Cropped around one cell · bone marrow aspirate smear — 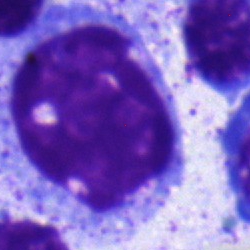

Q: Identify the cell.
A: Promyelocyte.